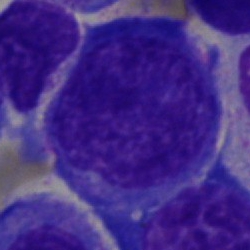
Specimen: bone marrow smear.
Classification: blast cell.